Bone marrow aspirate smear
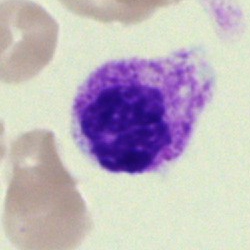
Morphological class: neutrophil (segmented).